Bone marrow aspirate smear. 40× objective, oil immersion: 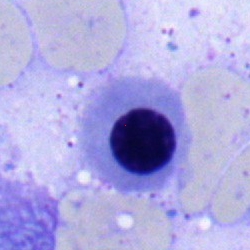 Morphological class — normoblast.